Bone marrow smear · single-cell crop
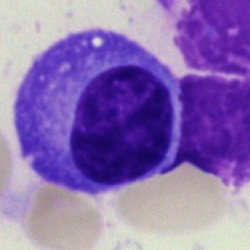

Specimen: bone marrow aspirate smear.
Classification: plasmacyte.
Lineage: lymphoid.